Bone marrow smear — 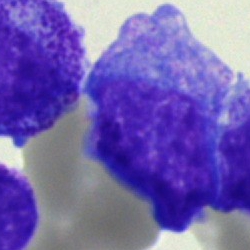 Cell type: progranulocyte.